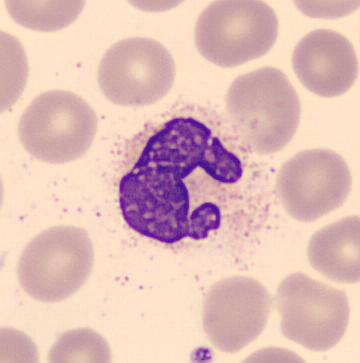
Peripheral blood smear showing a segmented neutrophil.